Bone marrow smear.
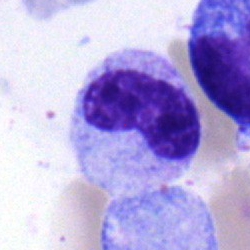 Q: What type of cell is this?
A: It is a band-form neutrophil.